Bone marrow aspirate smear:
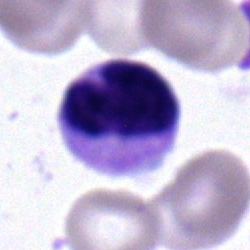

{"cell_type": "metamyelocyte", "lineage": "myeloid"}